Bone marrow smear: 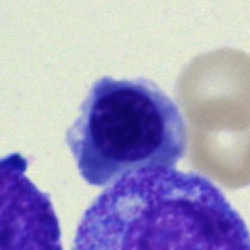 Morphology — nucleated red blood cell.